Bone marrow aspirate smear.
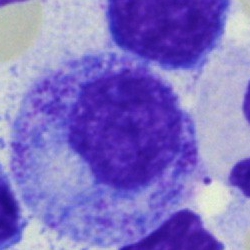
Q: What cell is this?
A: Myelocyte.